Brightfield microscopy, 40× oil immersion. Bone marrow aspirate smear.
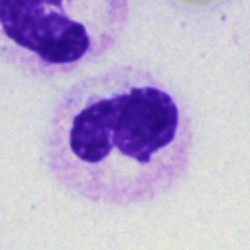

This is a neutrophil (segmented).